Bone marrow aspirate smear. Brightfield, 40× oil-immersion objective
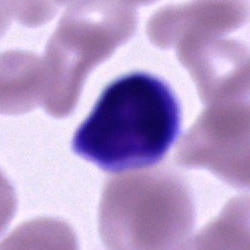
Showing a lymphocyte.